Peripheral blood smear
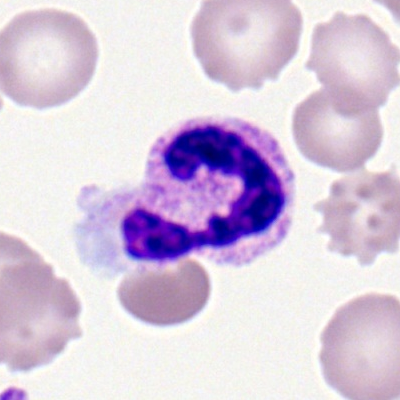

Q: Which cell type is shown here?
A: A neutrophil (segmented).